Cropped around one cell. Bone marrow smear. 250×250 px — 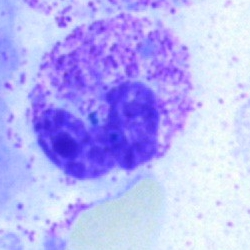

This is a neutrophil (segmented).